Bone marrow aspirate smear · image size 250×250: 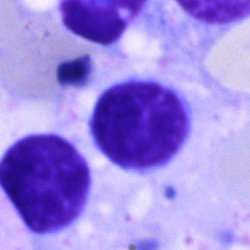
Specimen: bone marrow smear.
Cell: unidentifiable cell.